Pappenheim-stained. Bone marrow aspirate smear
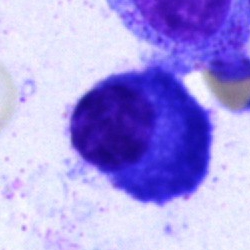{"cell_type": "plasmacyte"}